Bone marrow aspirate smear
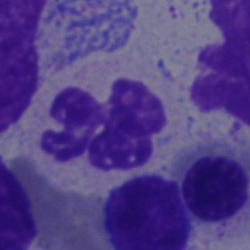 The morphological class is polymorphonuclear neutrophil.